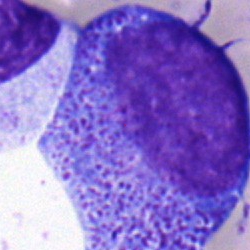

Cell: promyelocyte.